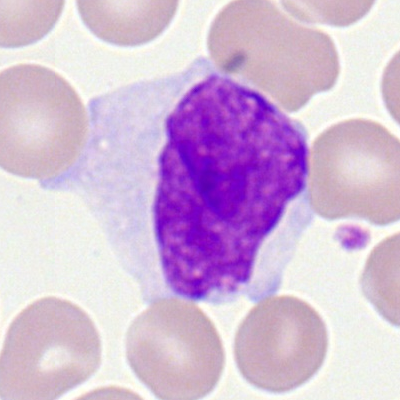 A monocyte on a peripheral blood smear.